Bone marrow aspirate smear · 40× objective, oil immersion — 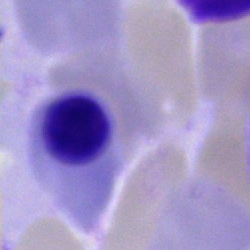
Morphology consistent with a nucleated red blood cell.